Peripheral blood film.
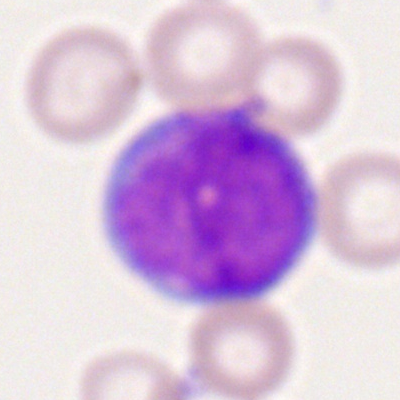
The cell shown is a myeloblast.